Bone marrow aspirate smear; 40× objective, oil immersion; MGG-stained: 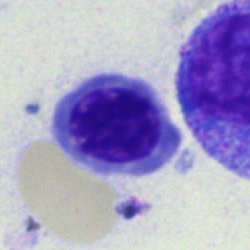

{"cell_type": "nucleated red blood cell"}